Brightfield, 40× oil-immersion objective · bone marrow aspirate smear:
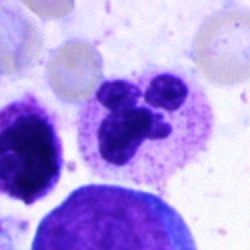 Morphology consistent with a polymorphonuclear neutrophil.